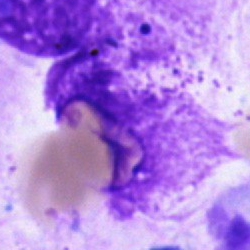An artifact.